Bone marrow aspirate smear · Pappenheim-stained · field centered on one cell:
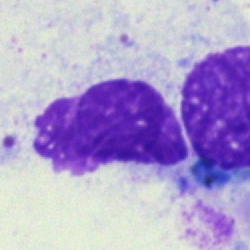
Cell at the center identified as an artefact.